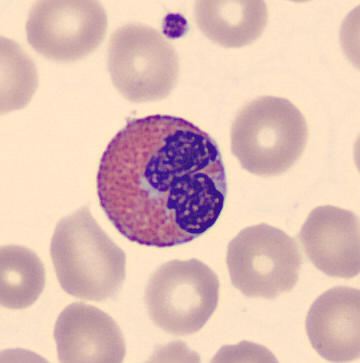

This is an eosinophilic granulocyte.
Preparation: Peripheral blood smear · 360 by 363 pixels.